Bone marrow smear; field centered on one cell — 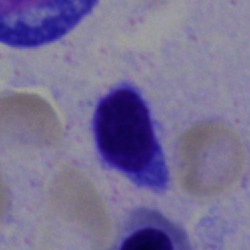 Specimen: bone marrow smear.
Cell: lymphocyte.